Bone marrow aspirate smear. Field centered on one cell: 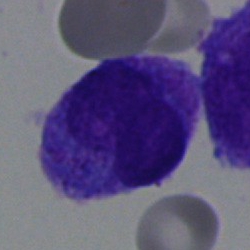
Showing a blast.